Bone marrow smear. 250×250 px. May-Grünwald-Giemsa/Pappenheim stain.
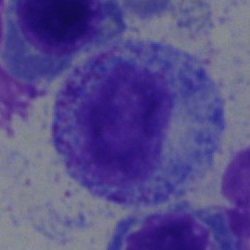
Morphological class = promyelocyte.